Peripheral blood smear: 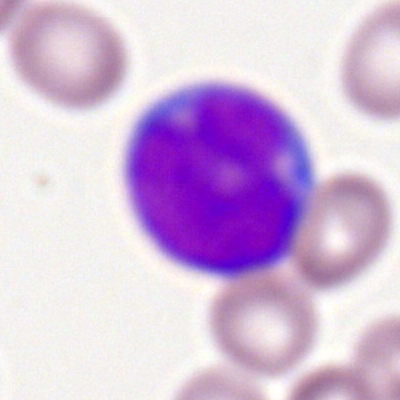Morphological class = myeloblast.